Bone marrow aspirate smear · 250 by 250 pixels: 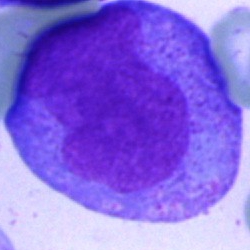

A blast.